Romanowsky-type stain; peripheral blood smear; cropped around one cell.
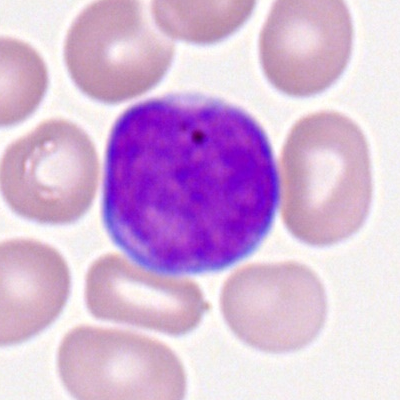
Cell type = myeloid blast.